Bone marrow smear. 40× objective, oil immersion:
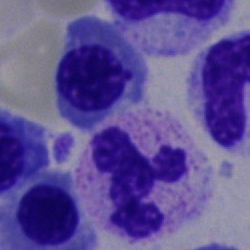 Q: Which cell type is shown here?
A: This is a segmented neutrophil.